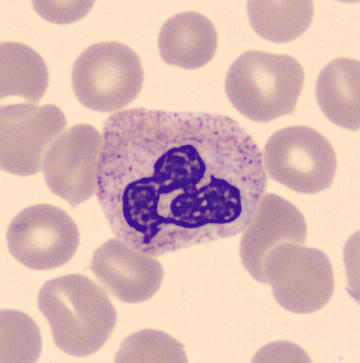 Image: 360×363 px.
Specimen: peripheral blood film.
Cell: polymorphonuclear neutrophil.
Lineage: myeloid.